Peripheral blood film — 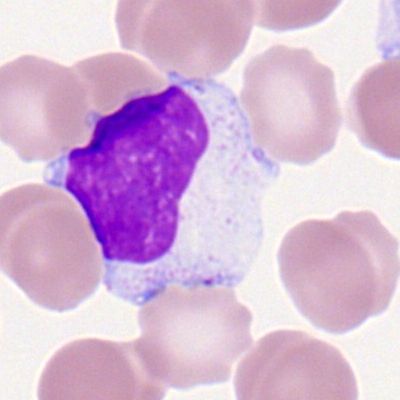

Specimen: peripheral blood smear.
Cell type: typical lymphocyte.